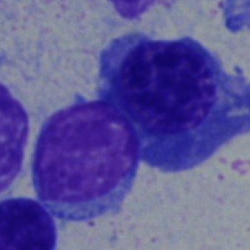 Morphological class = erythroblast.